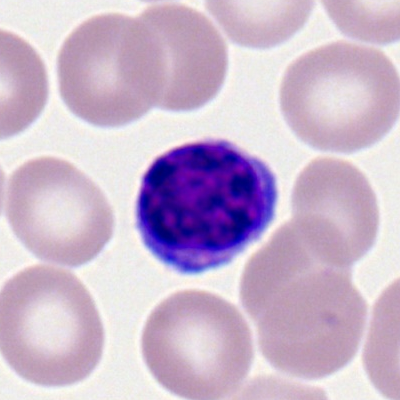Showing a lymphocyte.